Bone marrow aspirate smear
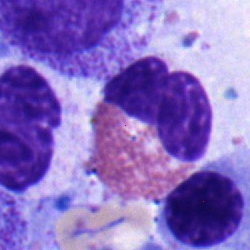

The morphological class is eosinophilic granulocyte.